Bone marrow aspirate smear.
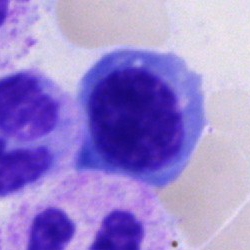

A nucleated red blood cell.